Bone marrow aspirate smear
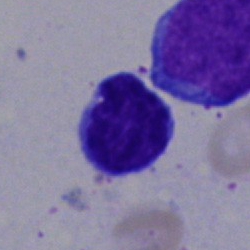

The cell shown is a lymphocyte.